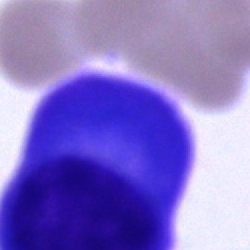
The cell shown is a plasmacyte.